Brightfield, 100× oil-immersion objective · peripheral blood film.
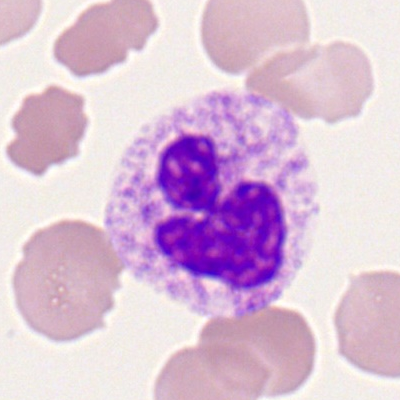Cell type — polymorphonuclear neutrophil.